Field centered on one cell. Bone marrow smear: 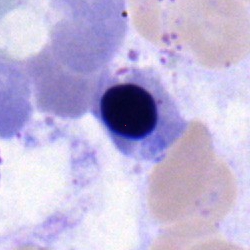Cell at the center identified as an erythroblast.